Bone marrow aspirate smear.
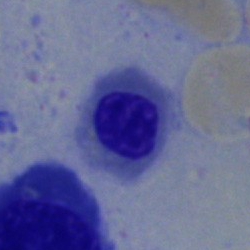Morphology — nucleated red cell.